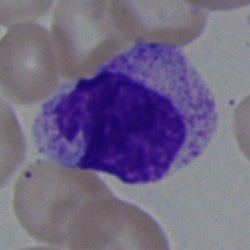 Morphological class: myelocyte.